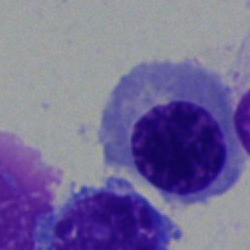{"cell_type": "erythroblast"}